Bone marrow aspirate smear: 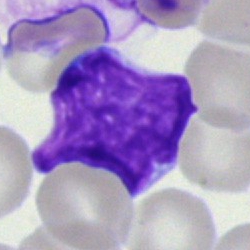Cell type: blast.